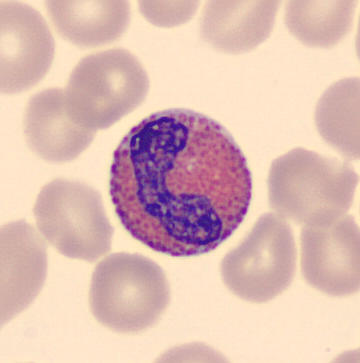An eosinophilic granulocyte.
Acquisition: Peripheral blood film.